40× objective, oil immersion; bone marrow aspirate smear.
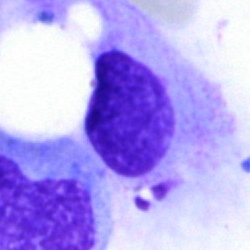Cell: artefact.